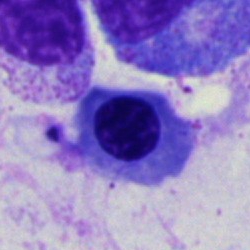

The cell is normoblast.